Peripheral blood smear.
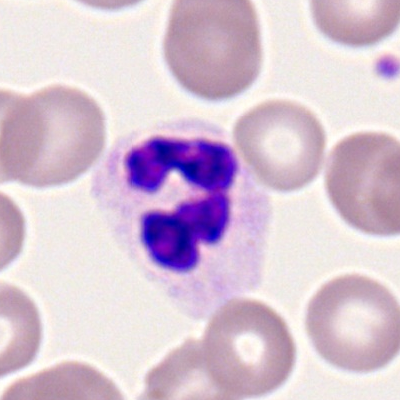
The cell is neutrophil (segmented).